Bone marrow aspirate smear
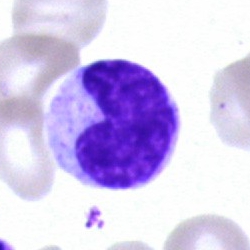Q: Which cell type is shown here?
A: Metamyelocyte.